Bone marrow aspirate smear. MGG-stained. Brightfield microscopy, 40× oil immersion — 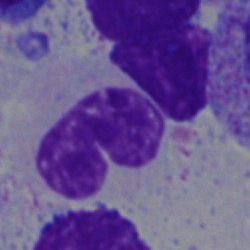
Q: What type of cell is this?
A: It is a band neutrophil.